Bone marrow smear
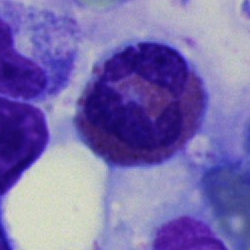
Morphology → eosinophil.